Bone marrow aspirate smear · MGG-stained: 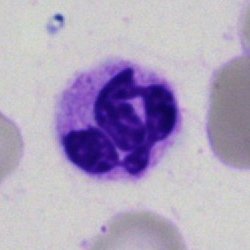A neutrophil (segmented).